Pappenheim-stained; cell of interest centered in the field; bone marrow smear — 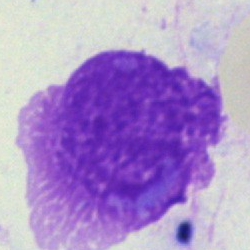Classification = artefact.